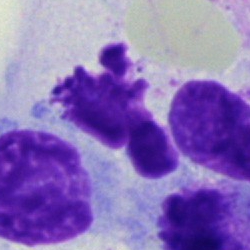
This is an artefact.